Bone marrow aspirate smear. 40× objective, oil immersion — 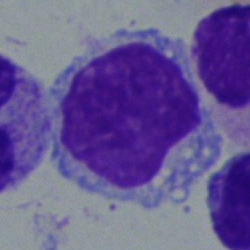

Impression — monocyte.